Bone marrow smear. May-Grünwald-Giemsa/Pappenheim stain:
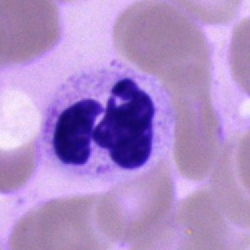 Morphological class = polymorphonuclear neutrophil.